250×250 px. May-Grünwald-Giemsa stain. Bone marrow smear: 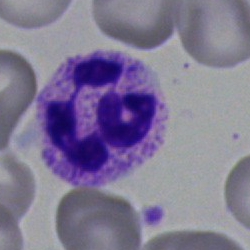

Morphology → neutrophil (segmented).